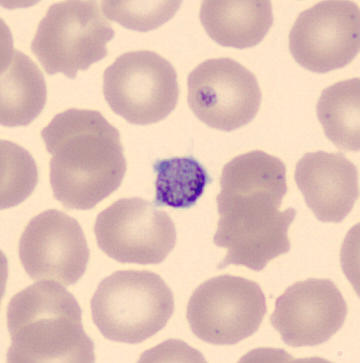

Morphology consistent with a platelet.